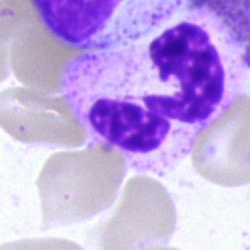 Showing a polymorphonuclear neutrophil.